Bone marrow aspirate smear. Brightfield microscopy, 40× oil immersion
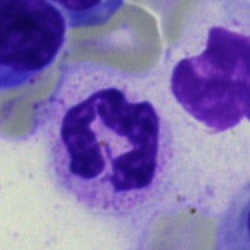 Morphology consistent with a plasmacyte.